40× oil immersion. Bone marrow aspirate smear: 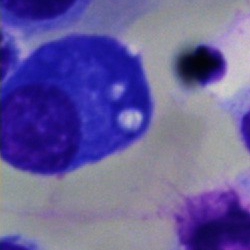

Showing a plasma cell.